Bone marrow aspirate smear — 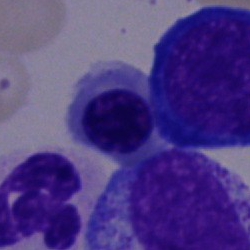 {"cell_type": "nucleated red cell", "lineage": "erythroid"}